250 by 250 pixels · bone marrow aspirate smear: 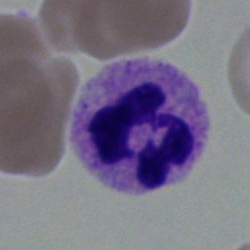
Specimen: bone marrow smear.
Classification: segmented neutrophil.
Lineage: myeloid.